Bone marrow smear.
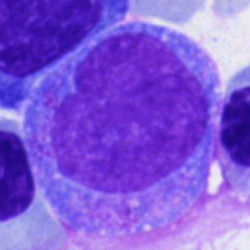 Cell: blast cell.